Bone marrow smear — 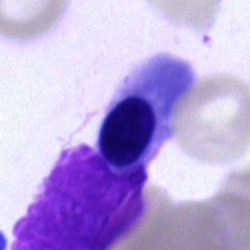

Morphology consistent with a nucleated red blood cell.